Peripheral blood film.
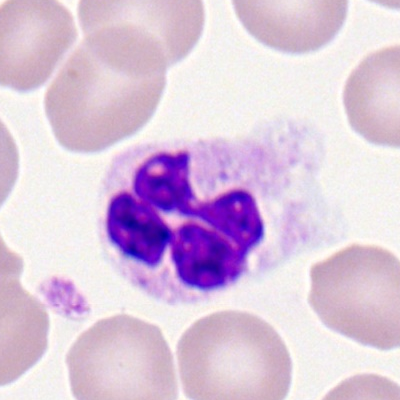Morphology — polymorphonuclear neutrophil.